Bone marrow aspirate smear
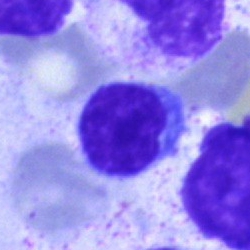
Lymphocyte.